Bone marrow smear: 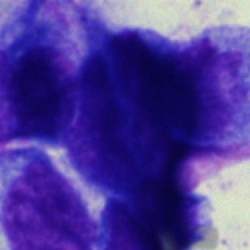{"cell_type": "artifact"}